Field centered on one cell. Bone marrow smear. May-Grünwald-Giemsa stain:
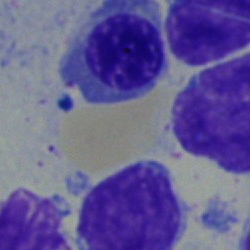The cell shown is a normoblast.